Bone marrow smear — 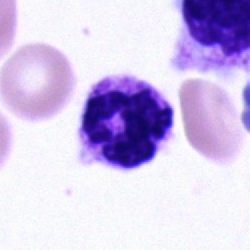
{"cell_type": "segmented neutrophil"}